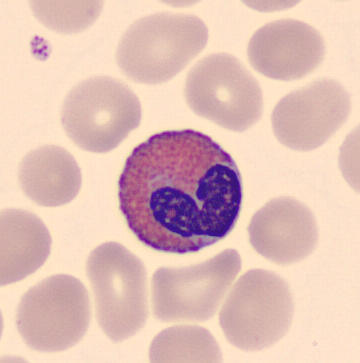
Cell: eosinophil.

Image: Peripheral blood film; imaged on a CellaVision DM96 analyser.